Pappenheim-stained; bone marrow smear:
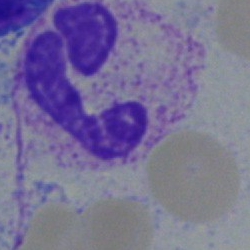
Impression → segmented neutrophil.